250 by 250 pixels; bone marrow aspirate smear:
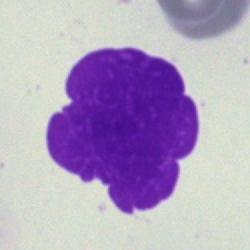
Morphology consistent with an artifact.